Bone marrow smear — 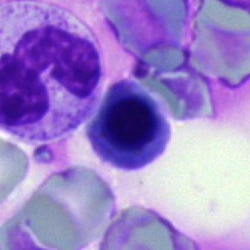 Specimen: bone marrow smear.
Morphological class: nucleated red cell.